Bone marrow smear — 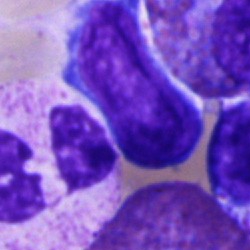 Q: Identify the cell.
A: An unidentifiable cell.